Bone marrow smear: 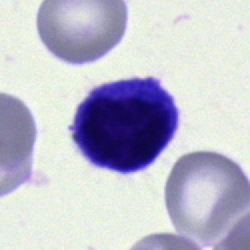 Q: Which cell type is shown here?
A: Lymphocyte.